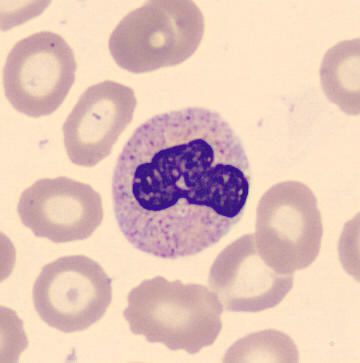Cell at the center identified as a band neutrophil.

Image: Peripheral blood film.